Cropped around one cell; bone marrow aspirate smear; 250 by 250 pixels — 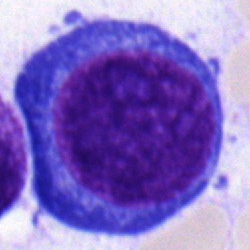
Q: Which cell type is shown here?
A: This is a normoblast.